Bone marrow aspirate smear: 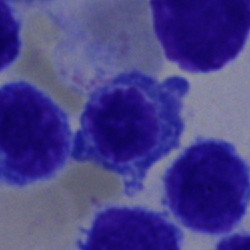

The morphological class is nucleated red blood cell.